Bone marrow aspirate smear.
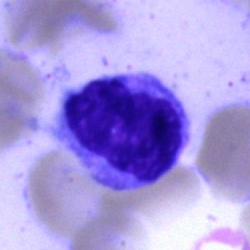 Morphology — lymphocyte.